Bone marrow aspirate smear: 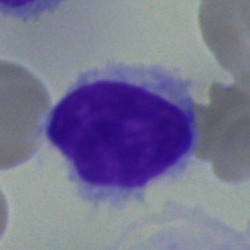

Morphology → lymphocyte.